Peripheral blood smear — 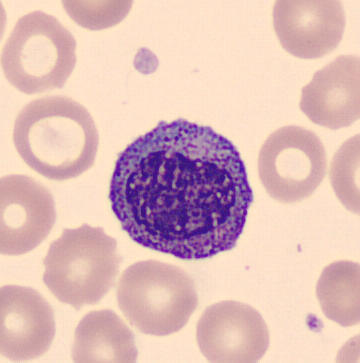
Specimen: peripheral blood smear.
Cell type: myelocyte.
Lineage: myeloid.